Bone marrow smear · field centered on one cell: 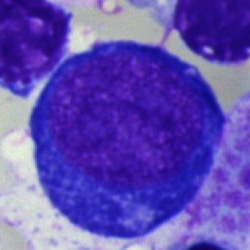
Cell type: pronormoblast.